Field centered on one cell · peripheral blood film · automated cell imaging (CellaVision DM96)
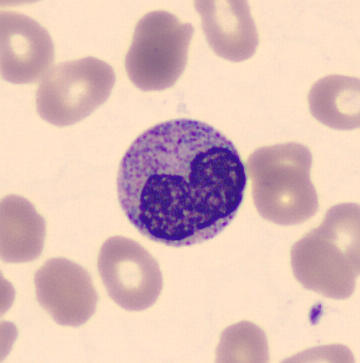
Impression → metamyelocyte.